Bone marrow smear
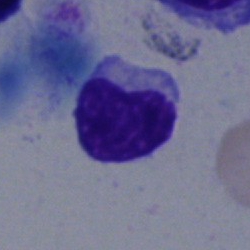 Q: What type of cell is this?
A: A lymphocyte.